Single-cell crop · bone marrow aspirate smear · brightfield, 40× oil-immersion objective: 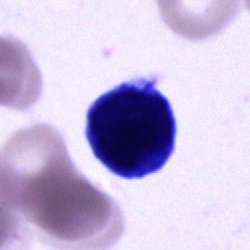

Morphology → unidentifiable cell.